Brightfield microscopy, 40× oil immersion; bone marrow smear.
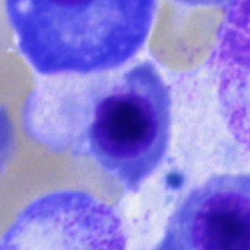 Classification: nucleated red cell.